Bone marrow smear:
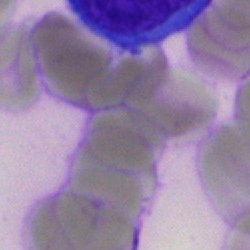

An artefact.